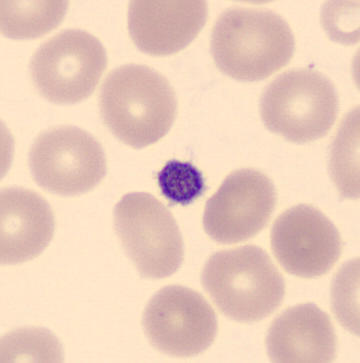
Peripheral blood smear.
Showing a platelet.